Bone marrow aspirate smear.
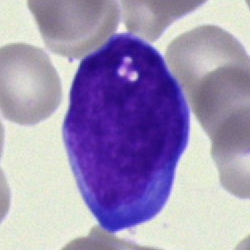Impression — blast cell.